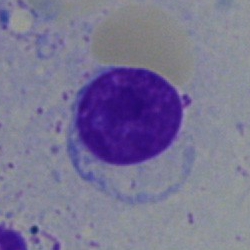 Morphology — lymphocyte.